Peripheral blood smear:
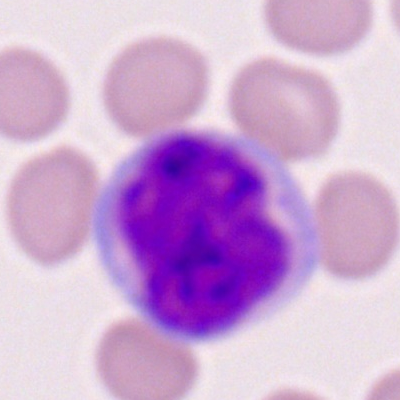 Monocyte.